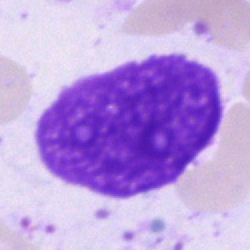

Morphological class — artifact.